Bone marrow aspirate smear — 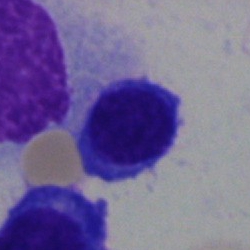 Morphology consistent with a plasma cell.